Bone marrow smear
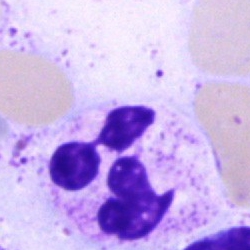

A polymorphonuclear neutrophil.